Bone marrow aspirate smear: 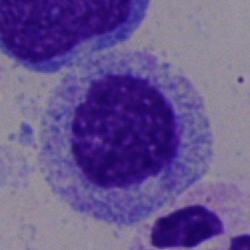 Specimen: bone marrow aspirate smear.
Classification: promyelocyte.
Lineage: myeloid.